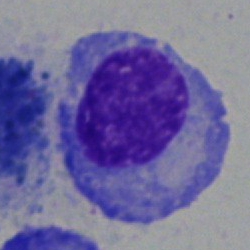

Q: Which cell type is shown here?
A: It is a plasma cell.